Bone marrow aspirate smear: 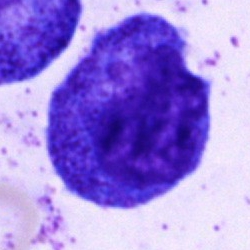

The cell shown is a progranulocyte.